Bone marrow aspirate smear.
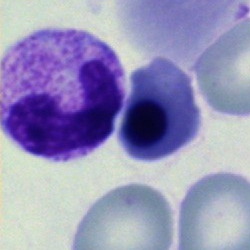
This is a nucleated red cell.